Brightfield, 100× oil-immersion objective · cell of interest centered in the field · peripheral blood smear.
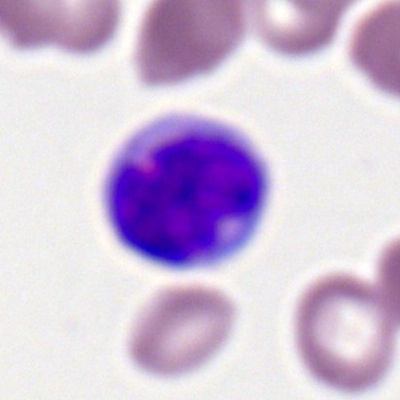
Cell type: monocyte.